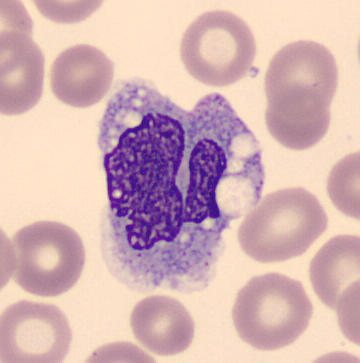
Image: Peripheral blood film. {"cell_type": "monocyte", "lineage": "myeloid"}